Peripheral blood film.
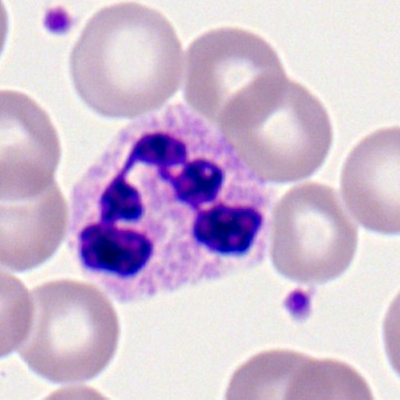Q: Which cell type is shown here?
A: Neutrophil (segmented).